Image size 250×250. Bone marrow smear.
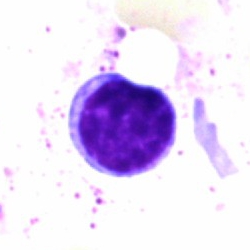
Specimen: bone marrow aspirate smear.
Morphological class: lymphocyte.